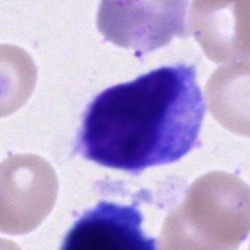

{"cell_type": "lymphocyte", "lineage": "lymphoid"}